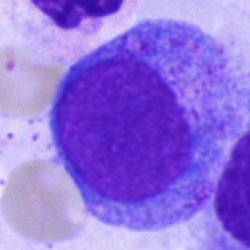 Q: Identify the cell.
A: This is a promyelocyte.